Bone marrow smear: 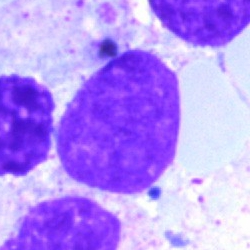

The cell shown is an artefact.